Bone marrow smear: 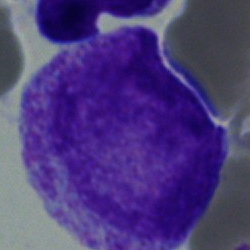 Specimen: bone marrow aspirate smear.
Morphological class: promyelocyte.
Lineage: myeloid.